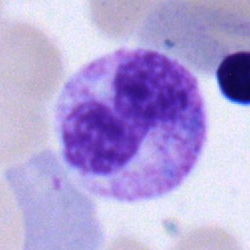 Cell: band-form neutrophil.